May-Grünwald-Giemsa/Pappenheim stain. Bone marrow smear
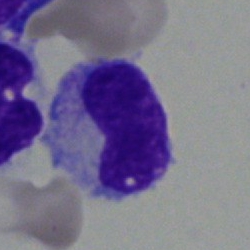Cell = band neutrophil.